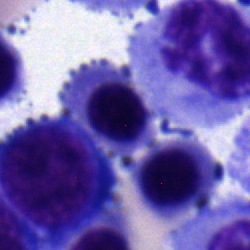
A nucleated red cell.